Brightfield, 40× oil-immersion objective. Bone marrow aspirate smear
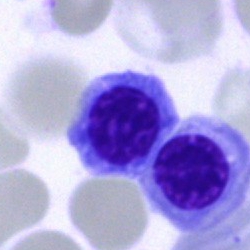

Cell — nucleated red blood cell.